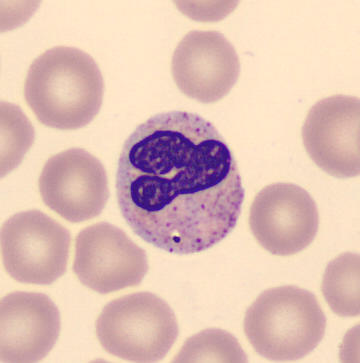 Showing a band-form neutrophil.